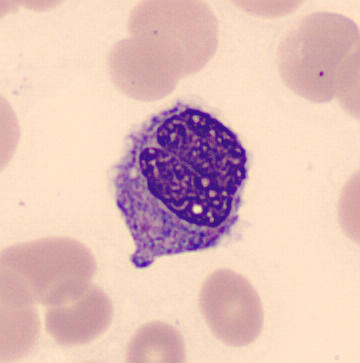

Specimen: peripheral blood smear.
Morphological class: monocyte.
Lineage: myeloid.